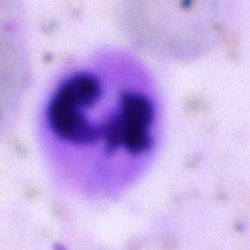
Morphological class = neutrophil (segmented).